Bone marrow aspirate smear: 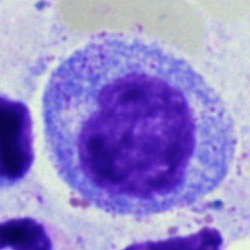
Specimen: bone marrow aspirate smear.
Classification: progranulocyte.
Lineage: myeloid.